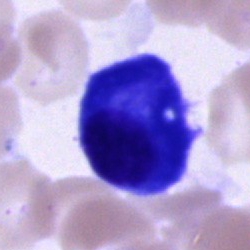 A plasma cell on a bone marrow smear.